Bone marrow smear; cropped around one cell — 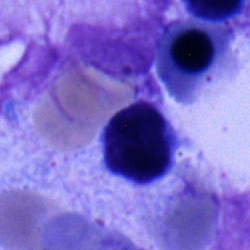Showing a lymphocyte.